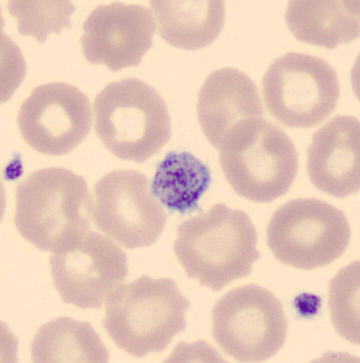Preparation: Peripheral blood film.

Morphology consistent with a platelet (thrombocyte).